Field centered on one cell. 40× objective, oil immersion. Bone marrow aspirate smear
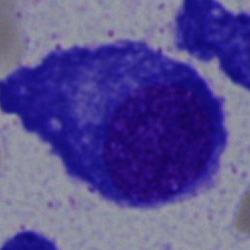 The classification is plasmacyte.